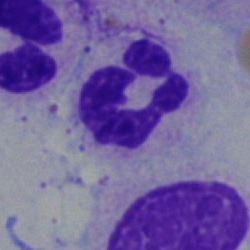
The cell shown is a neutrophil (segmented).